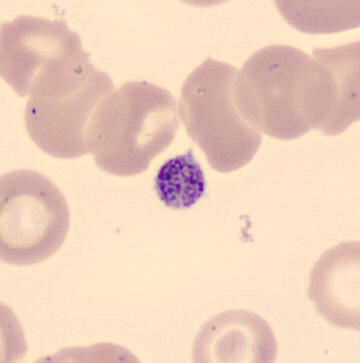

Peripheral blood smear.

Showing a platelet (thrombocyte).